Peripheral blood smear; Romanowsky-type stain — 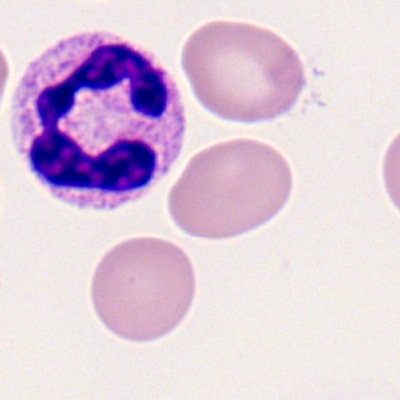 This is a segmented neutrophil.